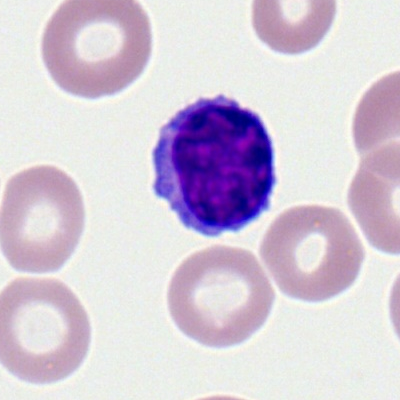
Morphological class = lymphocyte.